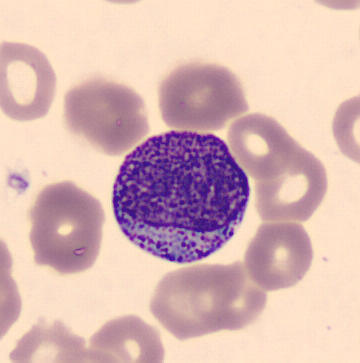 Peripheral blood smear.

{"cell_type": "myelocyte"}